Bone marrow smear. Cropped around one cell
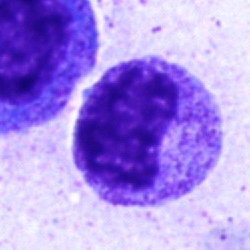 Specimen: bone marrow smear.
Cell type: progranulocyte.
Lineage: myeloid.